Brightfield microscopy, 40× oil immersion. Bone marrow aspirate smear. May-Grünwald-Giemsa/Pappenheim stain
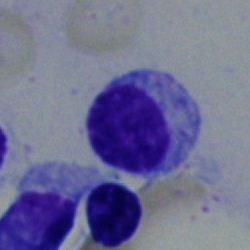

Morphology — lymphocyte.